Bone marrow smear
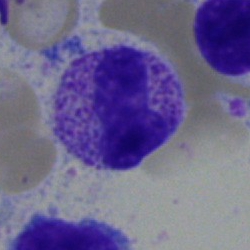 Morphological class: metamyelocyte.